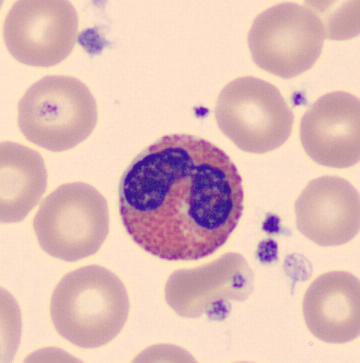 {"cell_type": "eosinophil", "lineage": "myeloid"} Image: May Grünwald-Giemsa stain · peripheral blood film.